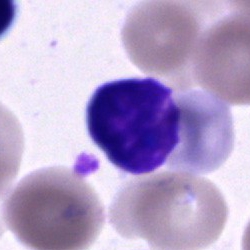
Q: What type of cell is this?
A: An unidentifiable cell.